Bone marrow smear:
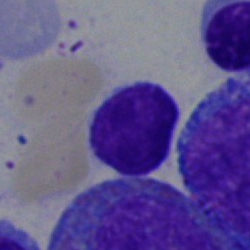
Classification = lymphocyte.